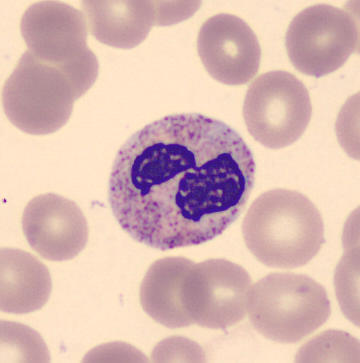 Q: What type of cell is this?
A: A neutrophil (segmented).